Bone marrow aspirate smear; Pappenheim-stained; 250 by 250 pixels.
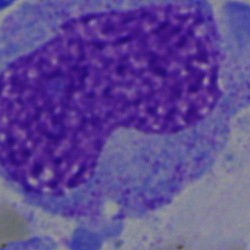

The cell type is progranulocyte.